Bone marrow aspirate smear.
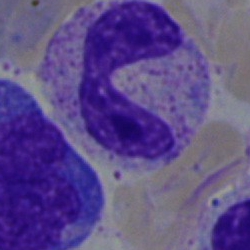
The cell shown is a polymorphonuclear neutrophil.